Bone marrow aspirate smear. Single-cell crop. Brightfield microscopy, 40× oil immersion:
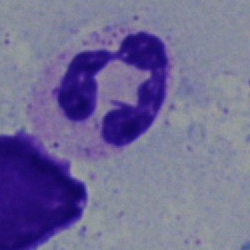 Morphology consistent with a polymorphonuclear neutrophil.